Bone marrow smear: 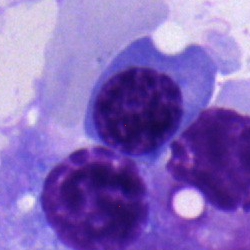

The cell shown is an erythroblast.